100× objective, oil immersion. Romanowsky stain. Peripheral blood smear: 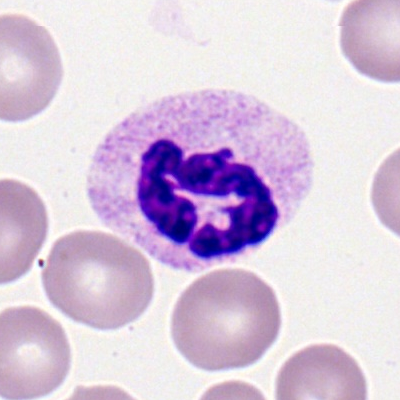Morphology — neutrophil (segmented).